Bone marrow smear — 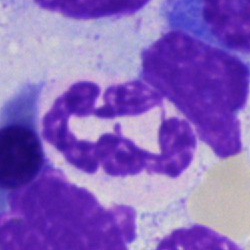 Morphology — polymorphonuclear neutrophil.